Bone marrow aspirate smear; 40× oil immersion — 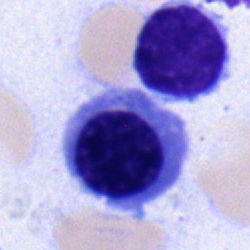

Nucleated red cell.